Bone marrow aspirate smear: 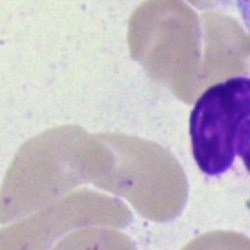Specimen: bone marrow smear.
Cell: artifact.